Peripheral blood smear: 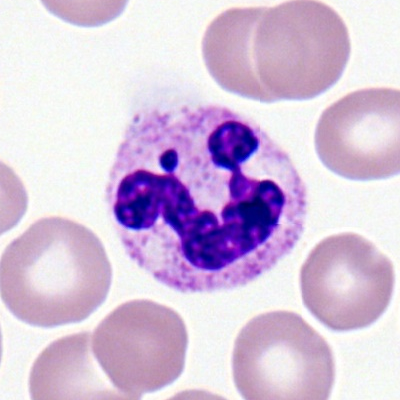

Cell: polymorphonuclear neutrophil.